May-Grünwald-Giemsa stain. Bone marrow smear:
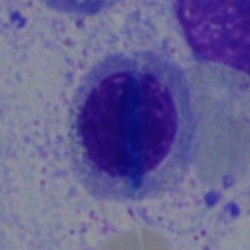
Q: What is the morphological classification of this cell?
A: Erythroblast.